Field centered on one cell · 40× oil immersion · bone marrow smear: 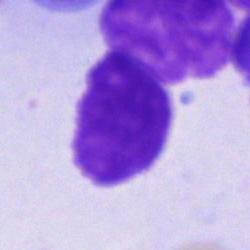 Morphology — artifact.